Bone marrow aspirate smear.
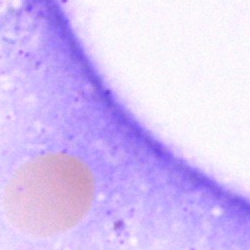
Q: What is shown here?
A: This is an artefact.